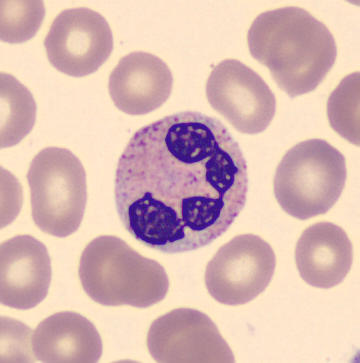

This is a segmented neutrophil.